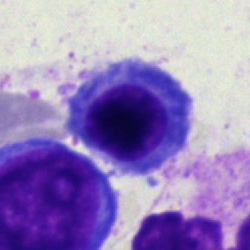

Q: What is shown here?
A: This is a basophilic granulocyte.